Bone marrow smear. 250×250
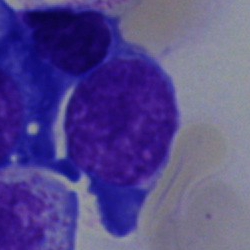 Q: Which cell type is shown here?
A: An erythroblast.